Bone marrow smear — 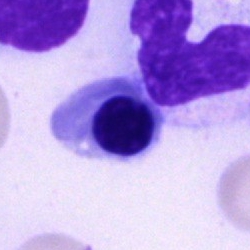This is an erythroblast.